Bone marrow smear — 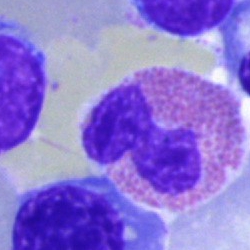
This is an eosinophil.